Bone marrow aspirate smear.
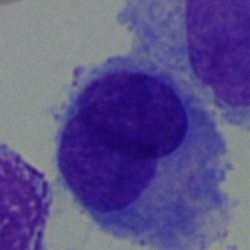 Q: What cell is this?
A: Monocyte.